250×250 px; bone marrow aspirate smear: 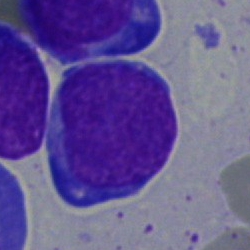

Cell type: blast cell.